Bone marrow smear.
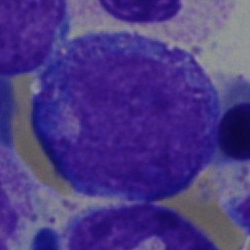 Q: What is shown here?
A: A blast.